Romanowsky stain · peripheral blood film: 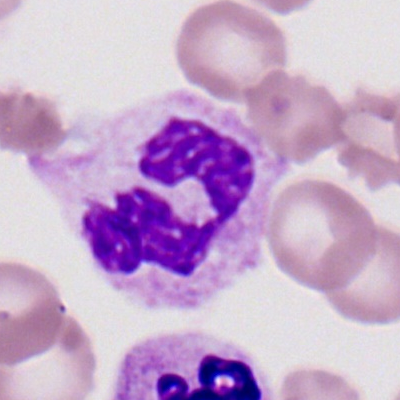
Polymorphonuclear neutrophil.